May-Grünwald-Giemsa/Pappenheim stain · bone marrow smear · image size 250×250 — 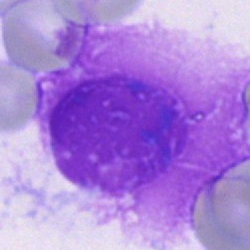

Cell — cell not matching the other categories.